Single-cell crop; bone marrow smear: 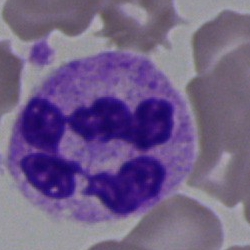
Q: Identify the cell.
A: A neutrophil (segmented).